Bone marrow smear · MGG-stained — 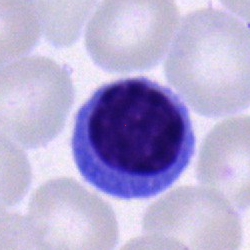Morphology — lymphocyte.